Bone marrow smear:
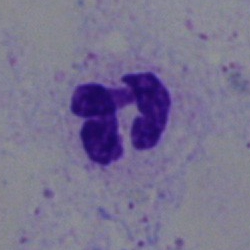
Morphological class — neutrophil (segmented).